Bone marrow aspirate smear; brightfield microscopy, 40× oil immersion:
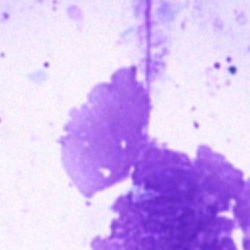 The cell shown is an artifact.